Cell of interest centered in the field. Bone marrow aspirate smear.
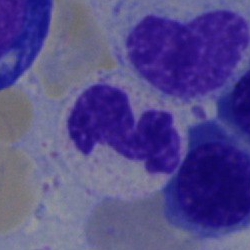
{"cell_type": "segmented neutrophil"}